Bone marrow aspirate smear
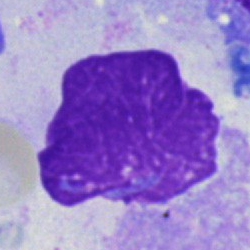Q: What is shown here?
A: Artefact.